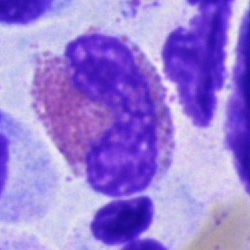Morphological class — eosinophil.